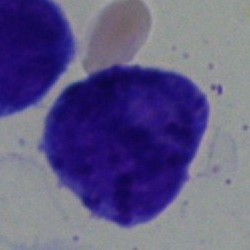
Morphological class: eosinophil.